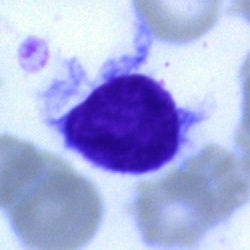
Impression — hairy cell.